Cropped around one cell. Bone marrow smear.
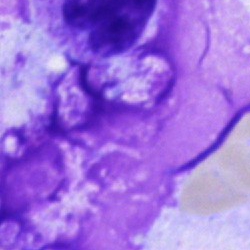 Morphological class = artifact.